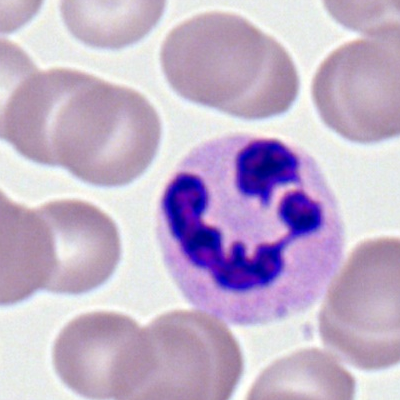 Specimen: peripheral blood film.
Cell: segmented neutrophil.